Bone marrow aspirate smear:
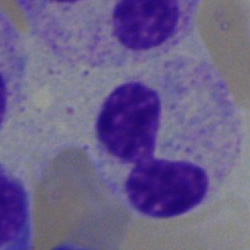
Q: What type of cell is this?
A: It is a band-form neutrophil.